Field centered on one cell; bone marrow smear.
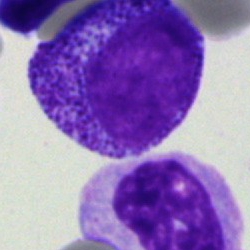{"cell_type": "myelocyte", "lineage": "myeloid"}